Bone marrow smear: 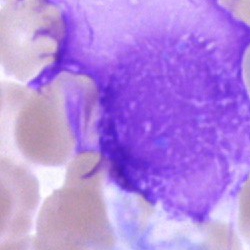
{"cell_type": "artifact"}